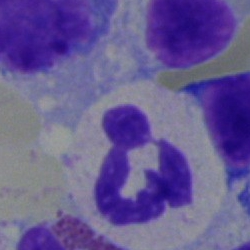
Bone marrow aspirate smear, cell at the center — neutrophil (segmented).